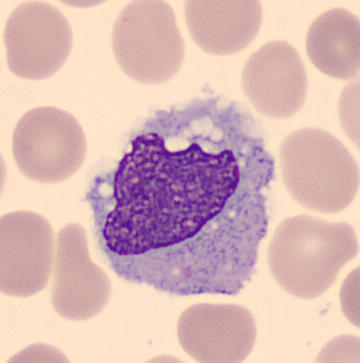

Morphology — monocyte.
Peripheral blood smear · cropped around one cell.